Bone marrow aspirate smear; 40× oil immersion.
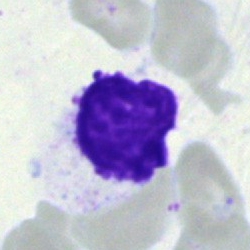
The classification is artifact.